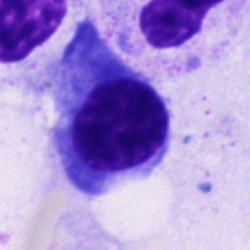Impression → normoblast.